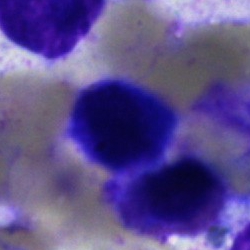
Q: What is shown here?
A: It is an artefact.